Bone marrow smear.
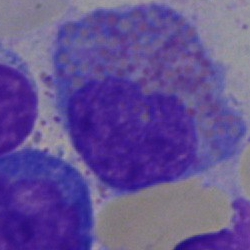

Impression → eosinophilic granulocyte.